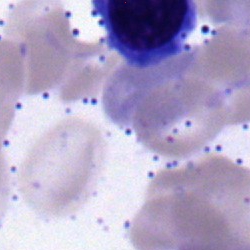
The morphological class is normoblast.